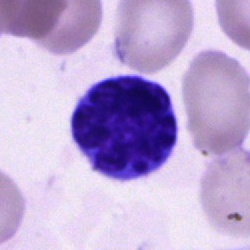Classification: unidentifiable cell.